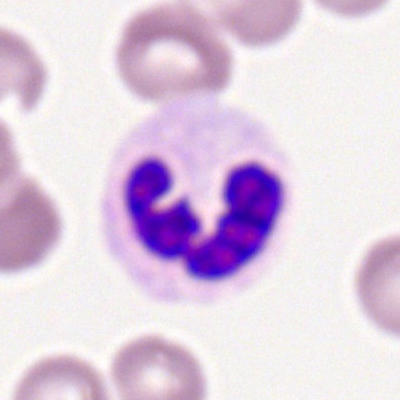 {"cell_type": "segmented neutrophil"}